May-Grünwald-Giemsa/Pappenheim stain; bone marrow smear
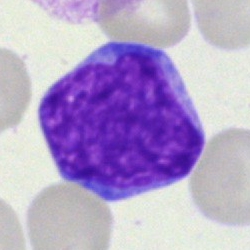Morphology consistent with a blast.